Bone marrow aspirate smear — 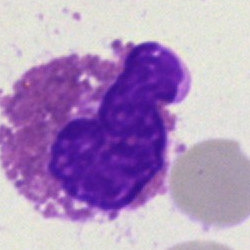 Showing an eosinophilic granulocyte.